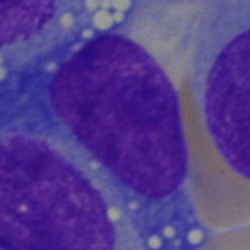The cell is blast.